Peripheral blood film.
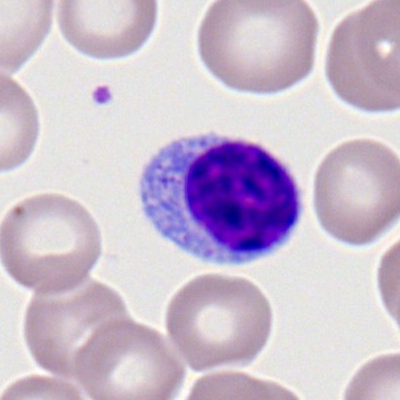

Impression — lymphocyte.